Bone marrow aspirate smear; 40× oil immersion; May-Grünwald-Giemsa stain
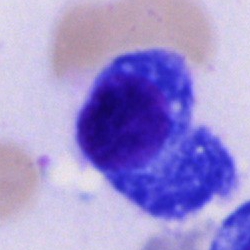 Morphological class — plasmacyte.